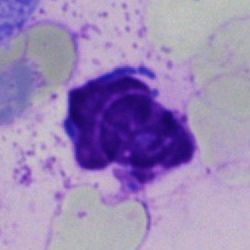 Q: What is shown here?
A: Artefact.